Bone marrow aspirate smear.
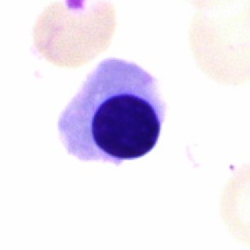 The morphological class is nucleated red cell.